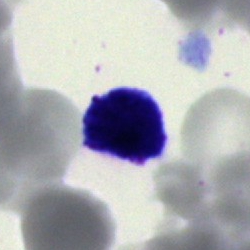 This is a lymphocyte.